Bone marrow smear — 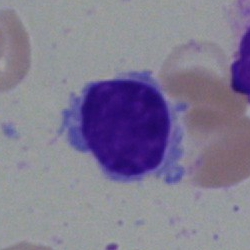

Morphology → lymphocyte.